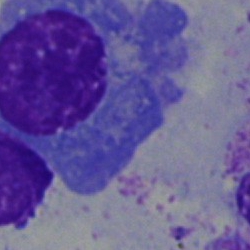
Specimen: bone marrow aspirate smear.
Cell type: plasma cell.
Lineage: lymphoid.